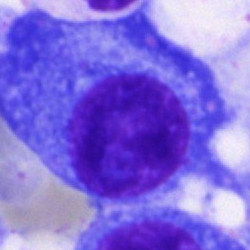Classification: plasma cell.